Peripheral blood film · M8 digital microscope (Precipoint), 100× oil immersion · cell of interest centered in the field
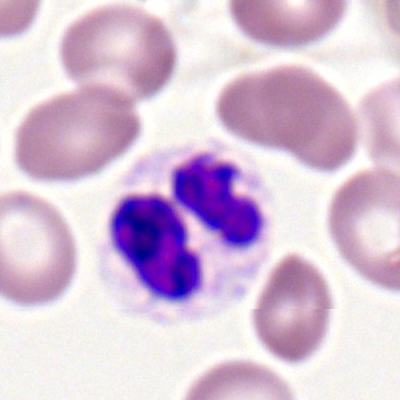The classification is polymorphonuclear neutrophil.